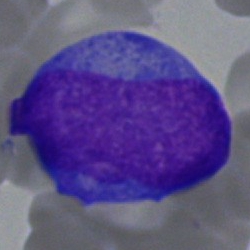

Specimen: bone marrow smear.
Morphological class: blast cell.